250 by 250 pixels. Bone marrow aspirate smear:
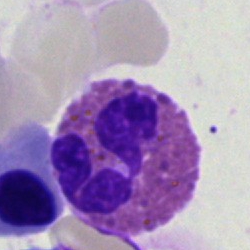

Classification — eosinophilic granulocyte.